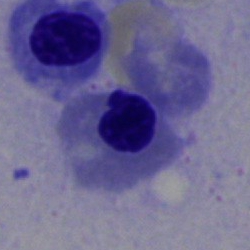Morphology → nucleated red cell.